Peripheral blood film
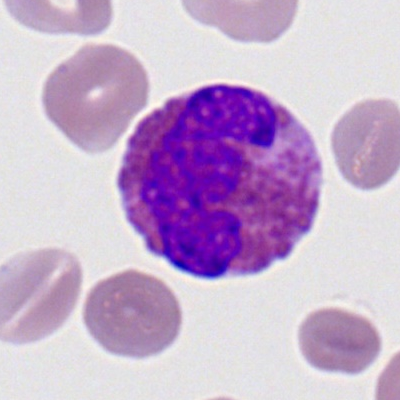 Morphological class: eosinophilic granulocyte.